Bone marrow aspirate smear. Brightfield microscopy, 40× oil immersion — 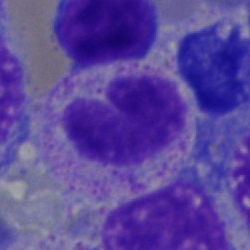 Showing a band neutrophil.